Bone marrow smear; May-Grünwald-Giemsa stain — 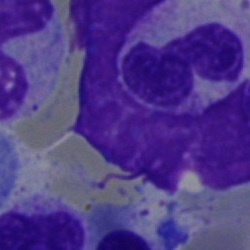
Specimen: bone marrow aspirate smear.
Morphological class: band-form neutrophil.